Brightfield microscopy, 40× oil immersion · bone marrow smear — 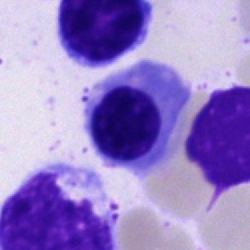Q: What type of cell is this?
A: Nucleated red blood cell.